Bone marrow smear.
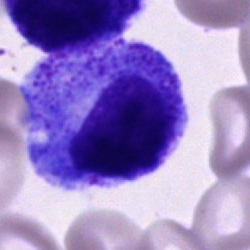

Cell type — progranulocyte.